Bone marrow aspirate smear; cropped around one cell; 250×250 px.
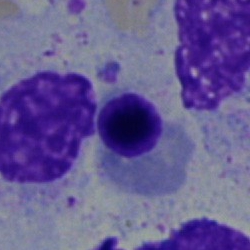 Cell type = myelocyte.